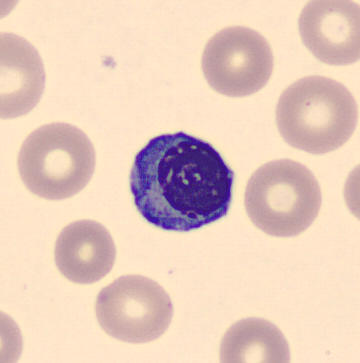
CellaVision DM96. MGG-stained. Peripheral blood smear.
This is a normoblast.